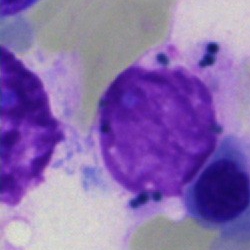
Specimen: bone marrow smear.
Cell: artifact.